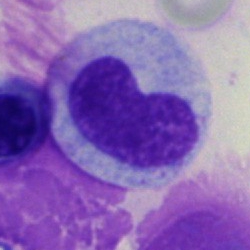Specimen: bone marrow smear.
Morphological class: monocyte.